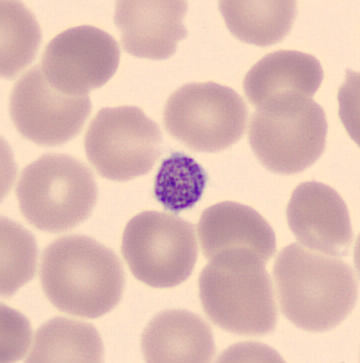

Cell type = thrombocyte. Peripheral blood film.